Bone marrow smear · 250×250: 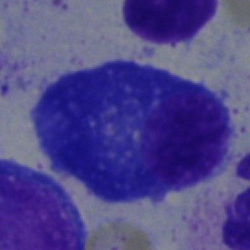
Morphology → plasma cell.